Bone marrow smear — 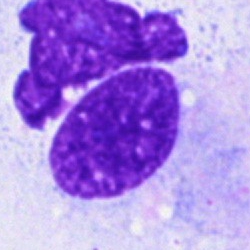Q: What is shown here?
A: This is an artifact.